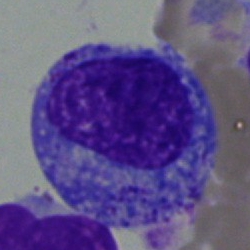
The morphological class is myelocyte.